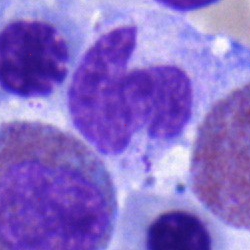Morphology consistent with a monocyte.